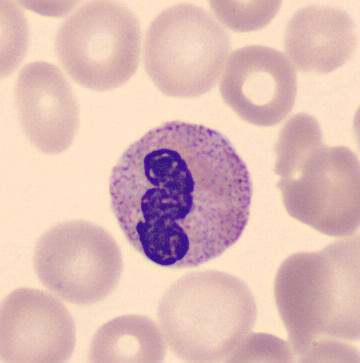

Peripheral blood smear. Q: What is shown here?
A: It is a stab cell.